Bone marrow aspirate smear. Cell of interest centered in the field. MGG-stained.
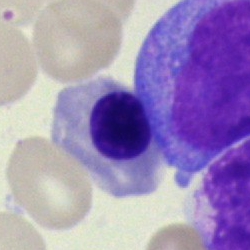

Showing an erythroblast.